Bone marrow aspirate smear. Single-cell crop:
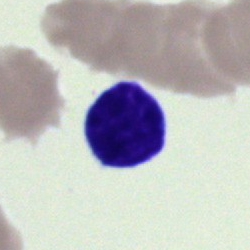 An unidentifiable cell.